Bone marrow aspirate smear.
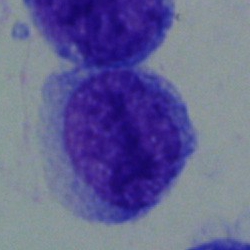

Showing a blast cell.